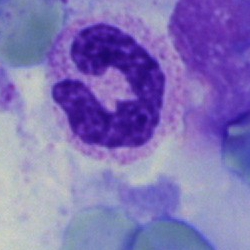A neutrophil (segmented).